Bone marrow aspirate smear.
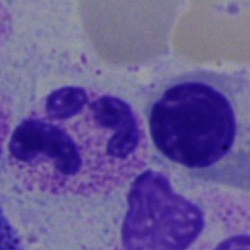
A neutrophil (segmented).